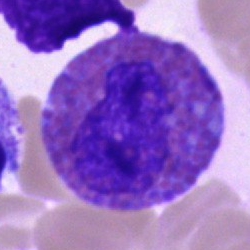
Showing a segmented neutrophil.